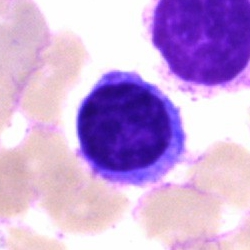Q: What is the morphological classification of this cell?
A: This is a lymphocyte.